Bone marrow aspirate smear · 250×250 — 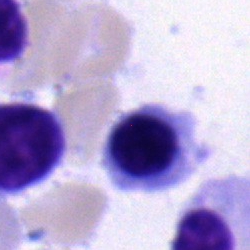

Q: What cell is this?
A: This is a normoblast.